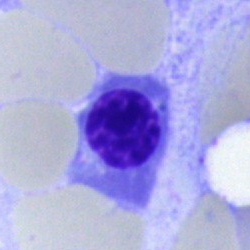
Bone marrow smear showing a normoblast.